Cell of interest centered in the field; bone marrow aspirate smear; May-Grünwald-Giemsa/Pappenheim stain:
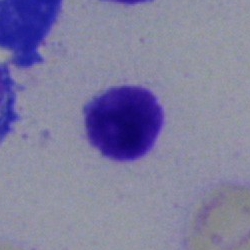
Impression — lymphocyte.